Bone marrow smear — 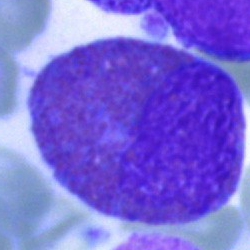

Q: What cell is this?
A: An eosinophil.